Cell of interest centered in the field · bone marrow aspirate smear:
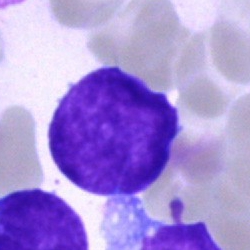 Specimen: bone marrow aspirate smear.
Cell type: blast.